Bone marrow aspirate smear — 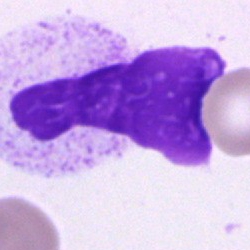

Q: What is shown here?
A: Artefact.